Peripheral blood film. 100× oil immersion, 14.14 px/µm:
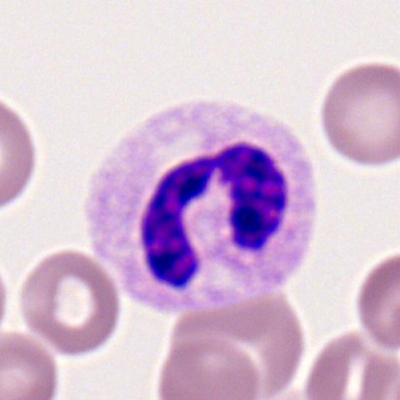
Morphology consistent with a polymorphonuclear neutrophil.